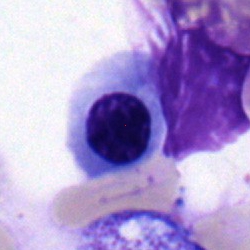
Single-cell crop from a bone marrow smear: nucleated red cell.